Bone marrow aspirate smear: 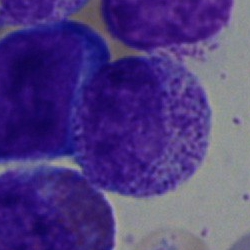 This is a myelocyte.